Bone marrow smear · May-Grünwald-Giemsa stain · cell of interest centered in the field — 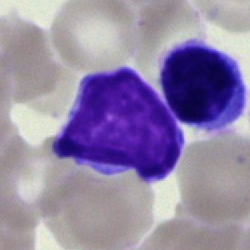
{"cell_type": "lymphocyte", "lineage": "lymphoid"}